Bone marrow aspirate smear:
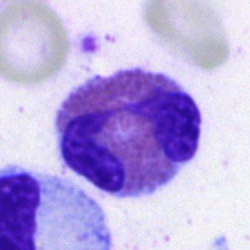Impression → eosinophilic granulocyte.